May-Grünwald-Giemsa/Pappenheim stain · 250 by 250 pixels · bone marrow aspirate smear
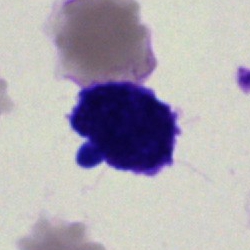

Cell at the center identified as an artefact.